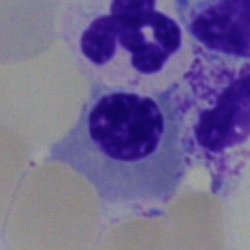
Impression → erythroblast.